Pappenheim-stained · bone marrow smear · cropped around one cell — 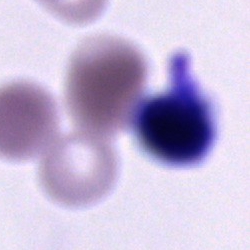
Morphology consistent with an unidentifiable cell.